Single-cell crop · bone marrow smear:
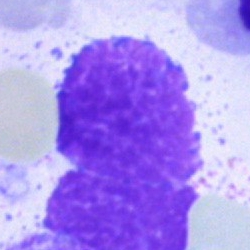 Q: What is shown here?
A: An artefact.